Bone marrow smear
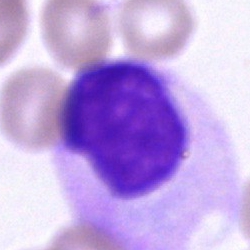 Q: Which cell type is shown here?
A: Unidentifiable cell.